Bone marrow aspirate smear; cell of interest centered in the field; May-Grünwald-Giemsa/Pappenheim stain
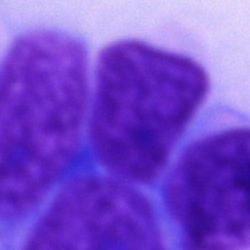

Showing an unidentifiable cell.